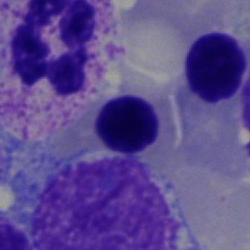
Cell = normoblast.